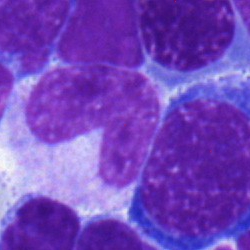
{"cell_type": "stab cell", "lineage": "myeloid"}